Bone marrow aspirate smear — 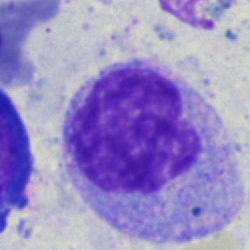

Classification = monocyte.